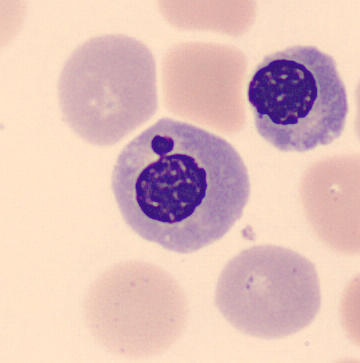
This is a nucleated red blood cell.

Peripheral blood film · 360 by 363 pixels.